Image size 400×400; peripheral blood film — 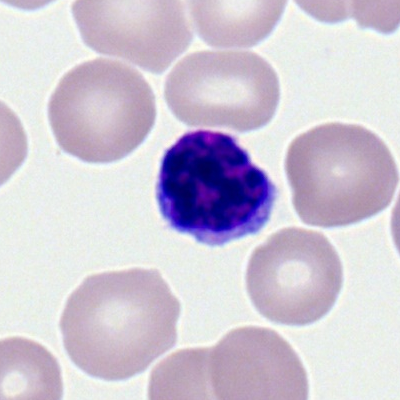 Classification = lymphocyte.